Bone marrow smear:
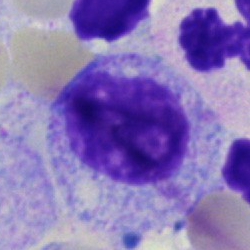

The cell shown is a myelocyte.